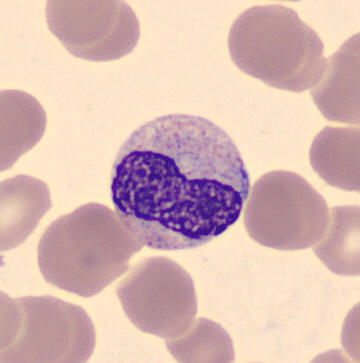

Impression — metamyelocyte.

Peripheral blood film; field centered on one cell.